Bone marrow aspirate smear:
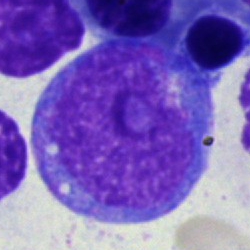

{"cell_type": "blast"}